Bone marrow smear — 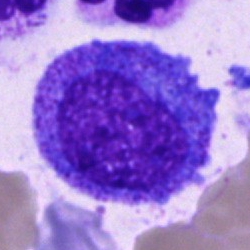Cell at the center identified as a promyelocyte.